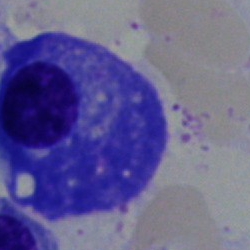

The morphological class is plasma cell.